Bone marrow aspirate smear; brightfield, 40× oil-immersion objective; single-cell crop
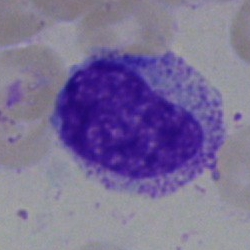 A metamyelocyte.